Bone marrow aspirate smear:
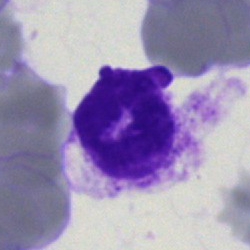
Morphology consistent with an artefact.